Bone marrow smear. Field centered on one cell — 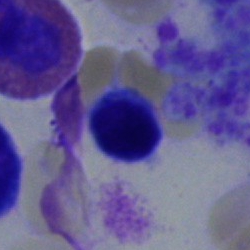Q: Identify the cell.
A: Lymphocyte.